Bone marrow smear.
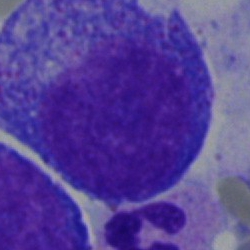 Impression → promyelocyte.